Cropped around one cell · May-Grünwald-Giemsa stain · bone marrow smear: 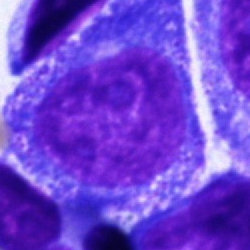

Specimen: bone marrow aspirate smear.
Cell: promyelocyte.